Cell of interest centered in the field · 250×250 px · bone marrow aspirate smear — 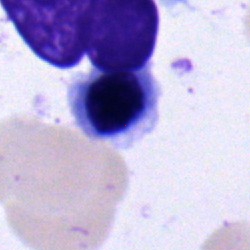

Cell type — normoblast.